Pappenheim-stained. 250×250. Bone marrow aspirate smear:
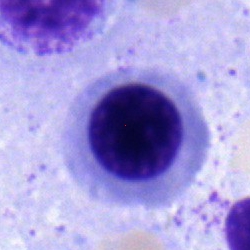A normoblast.